Romanowsky-type stain. Peripheral blood smear.
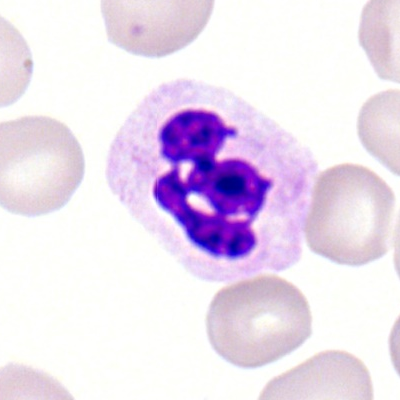
Showing a polymorphonuclear neutrophil.